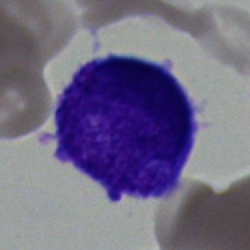

Q: What is shown here?
A: A blast.